40× oil immersion; bone marrow smear.
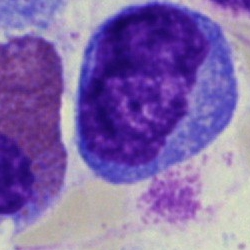 Classification — blast.